Bone marrow aspirate smear; 250 by 250 pixels; 40× oil immersion: 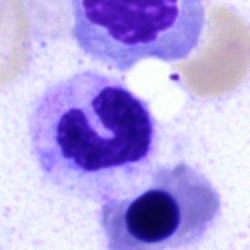 The cell shown is a neutrophil (segmented).